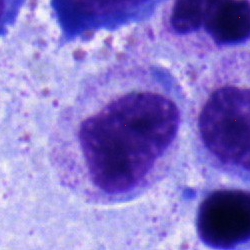

Cell = myelocyte.